Bone marrow aspirate smear · brightfield, 40× oil-immersion objective.
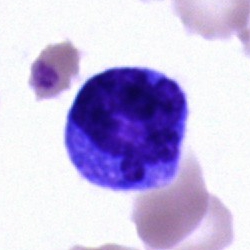Morphology — monocyte.